Bone marrow smear:
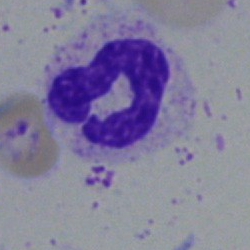
Classification — neutrophil (segmented).